Peripheral blood smear:
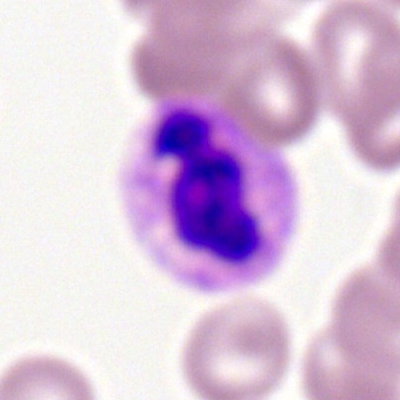

{"cell_type": "polymorphonuclear neutrophil", "lineage": "myeloid"}